250 by 250 pixels. Bone marrow aspirate smear. 40× oil immersion: 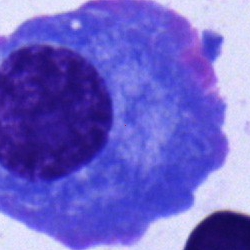

Q: What type of cell is this?
A: This is a plasmacyte.